Peripheral blood smear: 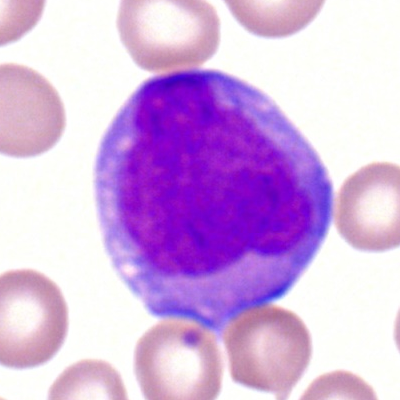
Specimen: peripheral blood smear.
Cell: myeloblast.
Lineage: myeloid.